Bone marrow smear:
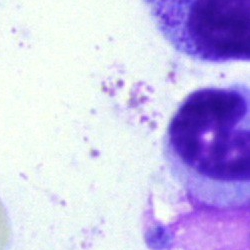Q: What type of cell is this?
A: This is an unidentifiable cell.